Cell of interest centered in the field. Pappenheim-stained. Bone marrow smear
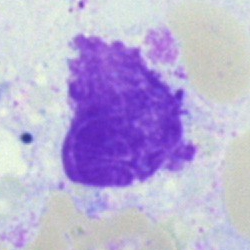 Classification — artefact.